250 by 250 pixels · brightfield, 40× oil-immersion objective · bone marrow aspirate smear.
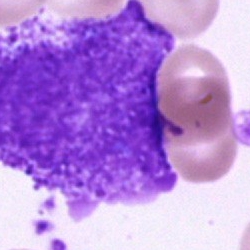 Classification — progranulocyte.